Cell of interest centered in the field; Pappenheim-stained; bone marrow aspirate smear
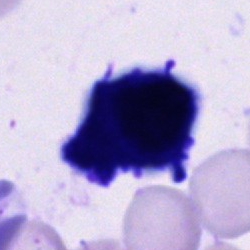 Impression → unidentifiable cell.